Bone marrow smear — 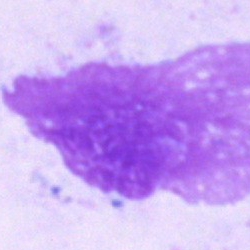 Specimen: bone marrow smear.
Cell: artefact.